Bone marrow aspirate smear.
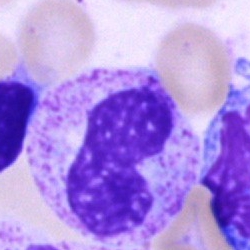Specimen: bone marrow aspirate smear.
Cell: neutrophil (band).
Lineage: myeloid.